Bone marrow smear · cell of interest centered in the field:
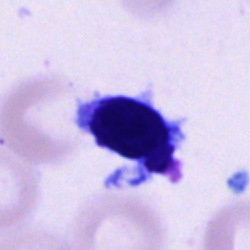
Q: Identify the cell.
A: It is a lymphocyte.